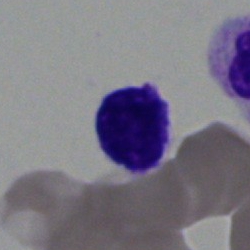 Morphology → lymphocyte.